Bone marrow smear:
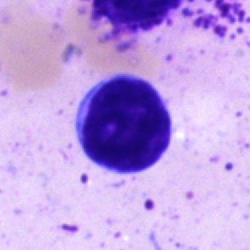 A lymphocyte.